250×250 px · bone marrow smear:
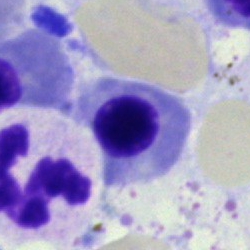

The morphological class is erythroblast.